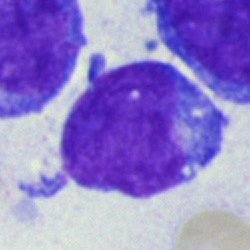Cell type: blast cell.